Bone marrow smear:
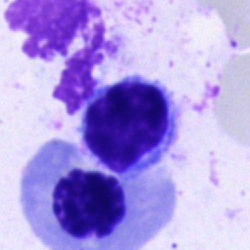 {"cell_type": "lymphocyte"}